Cell of interest centered in the field. Pappenheim-stained. Bone marrow aspirate smear — 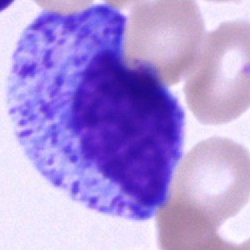

Q: Identify the cell.
A: It is a progranulocyte.